Bone marrow aspirate smear.
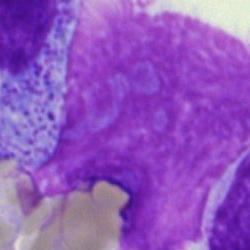 This is an artefact.